Peripheral blood film.
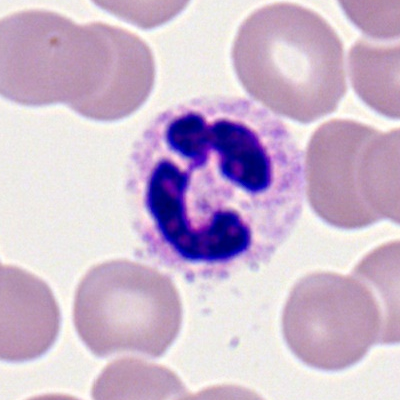 This is a segmented neutrophil.